Single-cell crop; bone marrow smear:
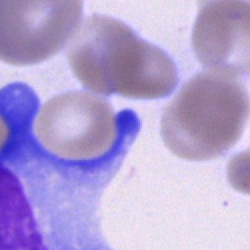Cell: unidentifiable cell.